Bone marrow aspirate smear. Brightfield microscopy, 40× oil immersion
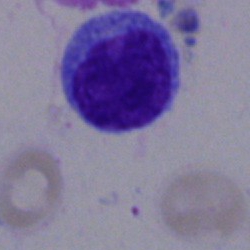{"cell_type": "lymphocyte"}